Bone marrow smear. May-Grünwald-Giemsa/Pappenheim stain. Image size 250×250.
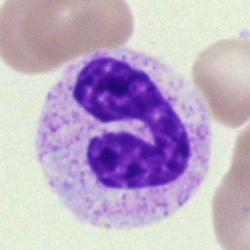 The classification is neutrophil (band).